Bone marrow aspirate smear. 40× oil immersion:
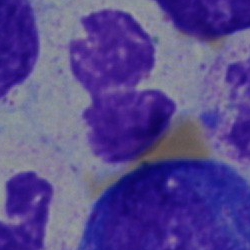Morphological class — stab cell.